Bone marrow aspirate smear — 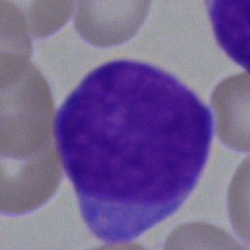
Morphology consistent with a blast cell.